Bone marrow aspirate smear — 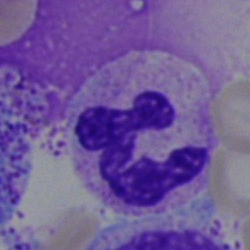
Q: What type of cell is this?
A: A polymorphonuclear neutrophil.